Bone marrow aspirate smear:
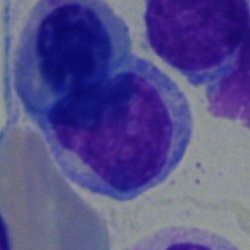

Impression — lymphocyte.